Bone marrow aspirate smear.
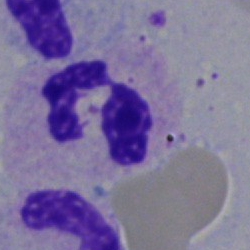Morphological class = neutrophil (segmented).